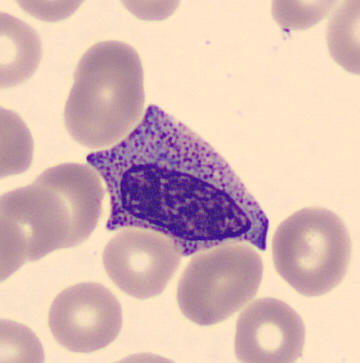 The cell shown is a promyelocyte.

360×363; peripheral blood film; CellaVision DM96 digital cell image.